Bone marrow smear:
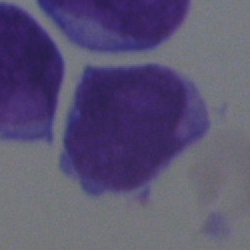

Cell at the center identified as a blast.